Bone marrow aspirate smear:
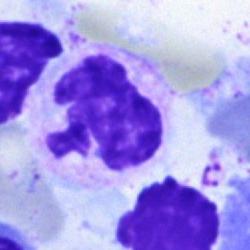Cell at the center identified as an artifact.